Bone marrow smear · May-Grünwald-Giemsa/Pappenheim stain:
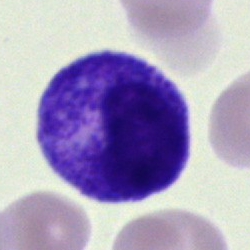

Specimen: bone marrow aspirate smear.
Cell: promyelocyte.
Lineage: myeloid.